Bone marrow smear.
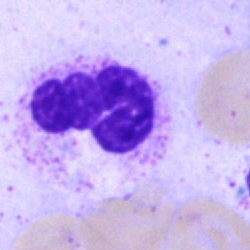
Q: Which cell type is shown here?
A: A segmented neutrophil.